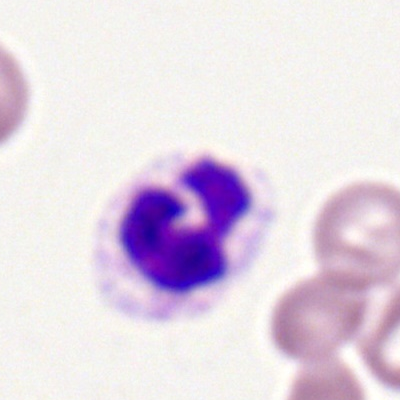Cell: polymorphonuclear neutrophil.